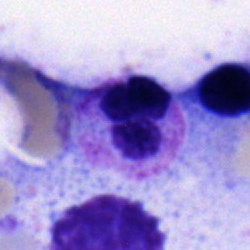Q: What type of cell is this?
A: Segmented neutrophil.